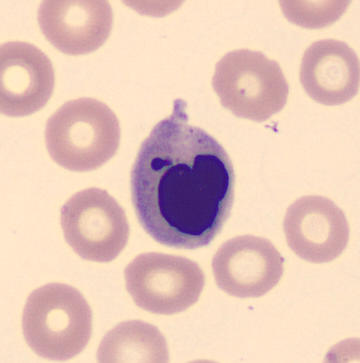 Impression — nucleated red blood cell. Peripheral blood film.